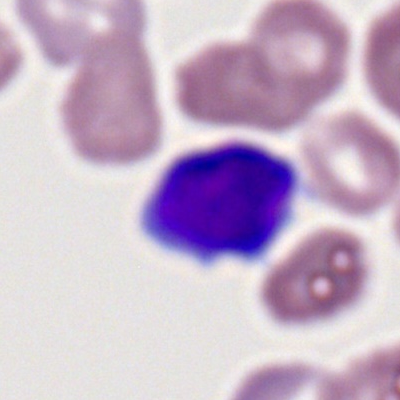

Morphology → typical lymphocyte.